Bone marrow aspirate smear — 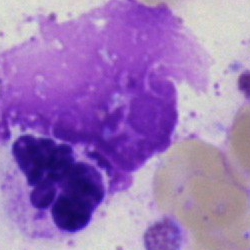 Artefact.